Bone marrow smear.
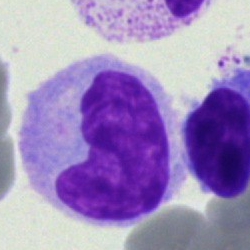

Impression → monocyte.